Bone marrow aspirate smear — 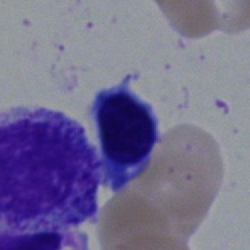 Morphological class: normoblast.